Bone marrow smear.
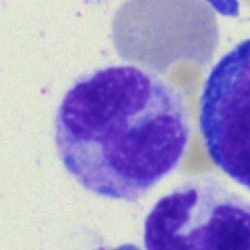 Morphology consistent with a monocyte.